Bone marrow smear.
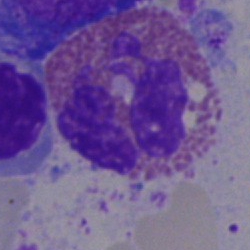Q: What is shown here?
A: Eosinophilic granulocyte.